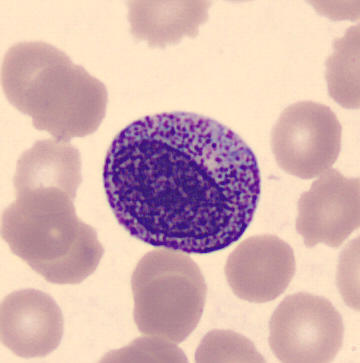 The cell shown is a myelocyte.